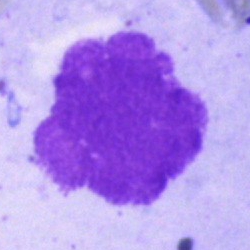 Showing an artifact.